M8 digital microscope (Precipoint), 100× oil immersion · peripheral blood film · field centered on one cell.
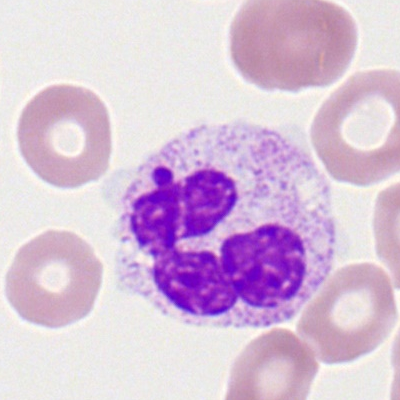
Q: What type of cell is this?
A: This is a neutrophil (segmented).